Bone marrow smear; Pappenheim-stained — 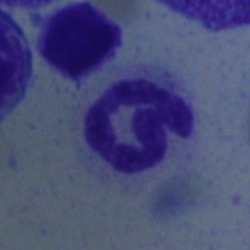 Showing a neutrophil (segmented).